400×400 · peripheral blood film:
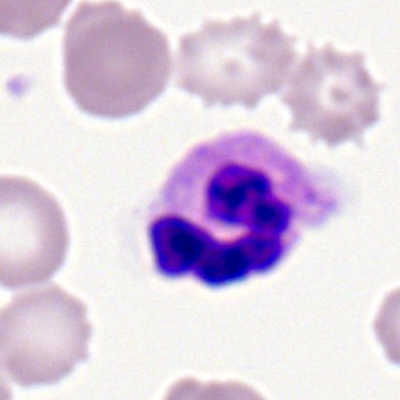 The cell shown is a neutrophil (segmented).